Peripheral blood film — 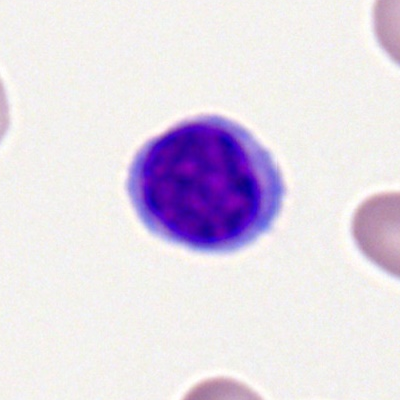 {"cell_type": "lymphocyte"}